40× oil immersion · Pappenheim-stained · bone marrow smear.
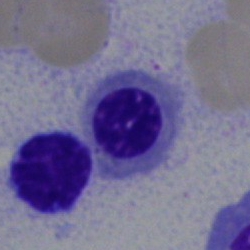 Specimen: bone marrow aspirate smear.
Cell: normoblast.
Lineage: erythroid.